Bone marrow smear — 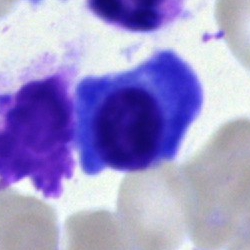Specimen: bone marrow smear.
Morphological class: plasma cell.